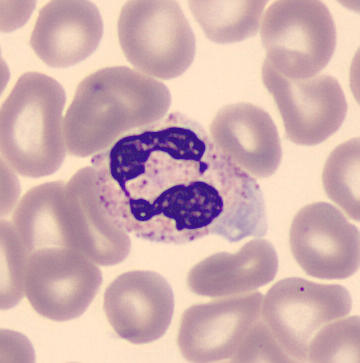
{"cell_type": "polymorphonuclear neutrophil"}